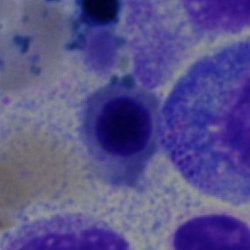
Showing a nucleated red blood cell.